Bone marrow aspirate smear: 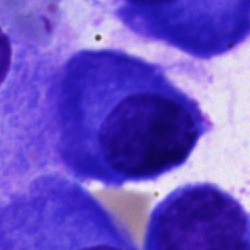 Morphology → plasmacyte.